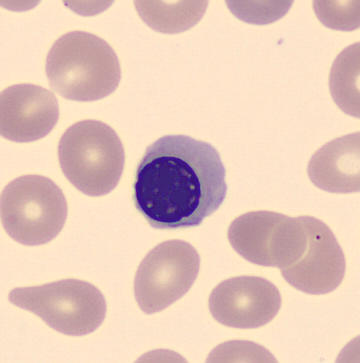

Preparation: CellaVision DM96. Peripheral blood smear. Morphology consistent with a nucleated red blood cell.